Bone marrow smear. 250 by 250 pixels.
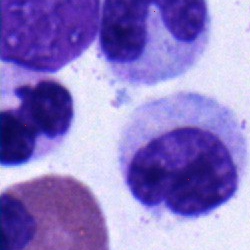
Morphology → segmented neutrophil.